Peripheral blood smear.
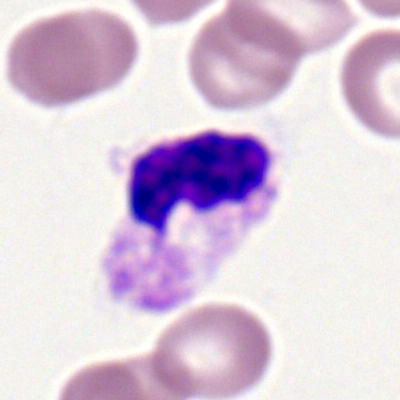

Morphology consistent with a neutrophil (segmented).